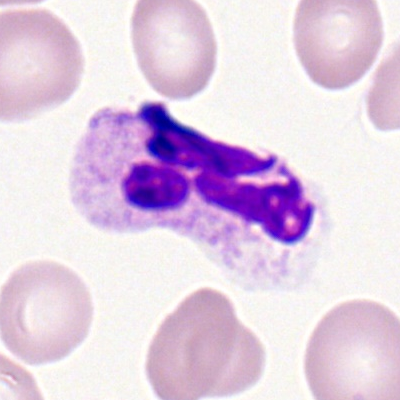 The cell shown is a segmented neutrophil.